Bone marrow aspirate smear; image size 250×250: 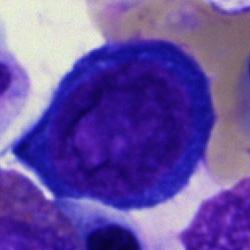The cell shown is a normoblast.